Peripheral blood smear.
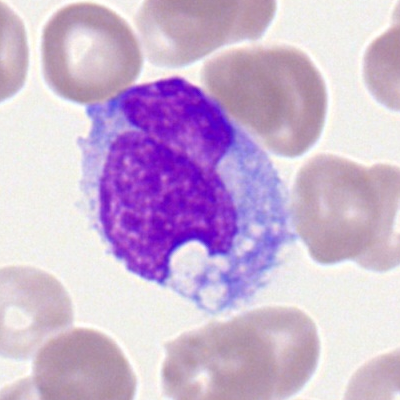

Q: What is the morphological classification of this cell?
A: Monocyte.